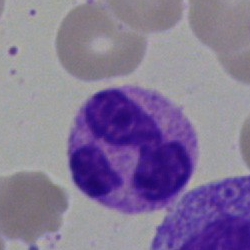
Q: Which cell type is shown here?
A: Segmented neutrophil.